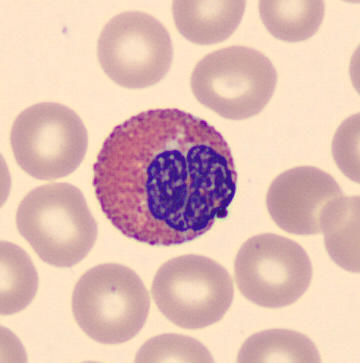 Specimen: peripheral blood smear.
Morphological class: eosinophil.
Image: May Grünwald-Giemsa stain.